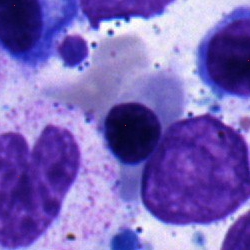 A nucleated red cell.